Bone marrow smear · brightfield microscopy, 40× oil immersion — 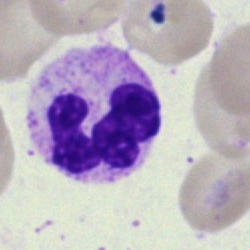 Cell type — polymorphonuclear neutrophil.